Bone marrow smear
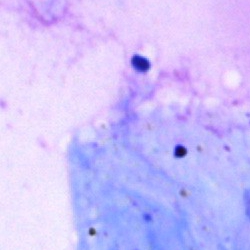Morphology consistent with an artifact.